Bone marrow smear. 250×250 px. May-Grünwald-Giemsa stain:
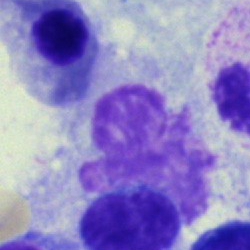Impression → artefact.